Bone marrow aspirate smear; cell of interest centered in the field: 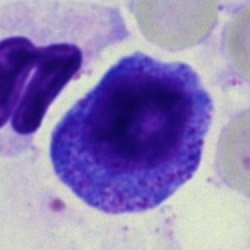 The classification is progranulocyte.